Bone marrow smear; May-Grünwald-Giemsa/Pappenheim stain
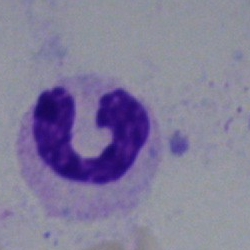 Specimen: bone marrow aspirate smear.
Morphological class: neutrophil (segmented).
Lineage: myeloid.